250×250 · bone marrow smear · field centered on one cell
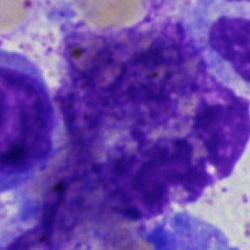 Specimen: bone marrow aspirate smear.
Cell type: artefact.